Bone marrow smear
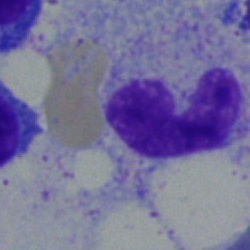
Specimen: bone marrow smear.
Cell: band-form neutrophil.
Lineage: myeloid.